Bone marrow smear; 40× oil immersion
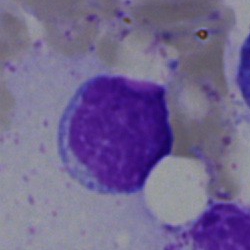

Cell at the center identified as a lymphocyte.